Peripheral blood smear
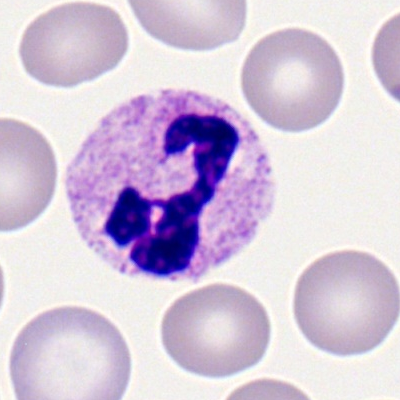
Impression → polymorphonuclear neutrophil.